Cell of interest centered in the field; bone marrow aspirate smear; Pappenheim-stained: 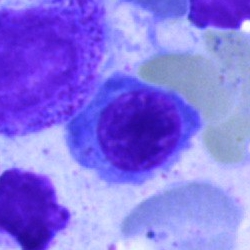
An erythroblast.